Bone marrow smear: 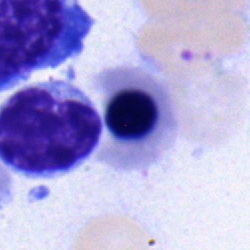Q: Identify the cell.
A: It is a nucleated red blood cell.